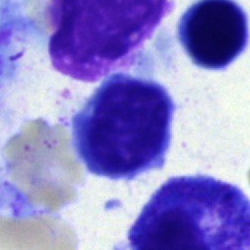

Cell at the center identified as a lymphocyte.